MGG-stained · 250×250 px · bone marrow aspirate smear
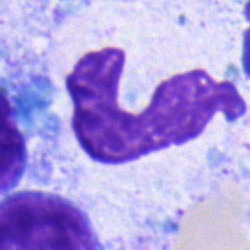
Band neutrophil.